Bone marrow aspirate smear:
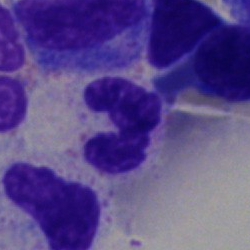Impression → polymorphonuclear neutrophil.